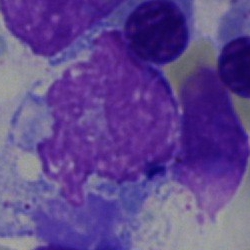 Bone marrow aspirate smear, cell at the center — artefact.